Bone marrow aspirate smear; May-Grünwald-Giemsa/Pappenheim stain; cropped around one cell
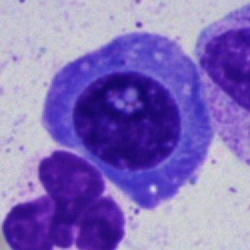

Specimen: bone marrow aspirate smear.
Cell type: plasma cell.
Lineage: lymphoid.